Bone marrow aspirate smear — 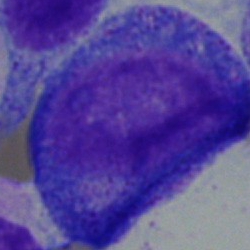
Specimen: bone marrow smear.
Cell type: promyelocyte.
Lineage: myeloid.